Bone marrow aspirate smear — 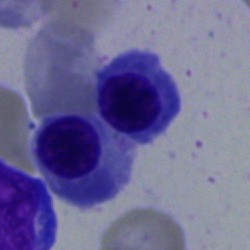
Cell = erythroblast.